Peripheral blood film; automated cell imaging (CellaVision DM96): 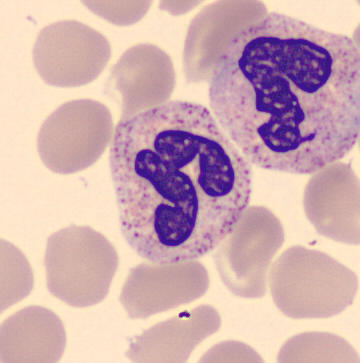

Identified as a segmented neutrophil.